Bone marrow aspirate smear
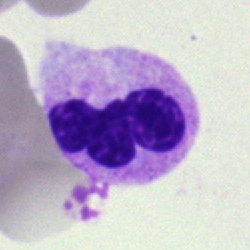Morphology consistent with a polymorphonuclear neutrophil.